Bone marrow smear. Cropped around one cell.
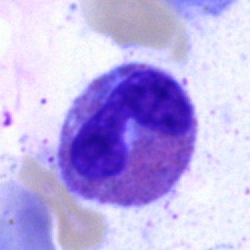
Eosinophil.